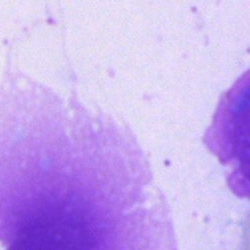Q: What is shown here?
A: An artifact.